Bone marrow smear · May-Grünwald-Giemsa/Pappenheim stain · brightfield, 40× oil-immersion objective:
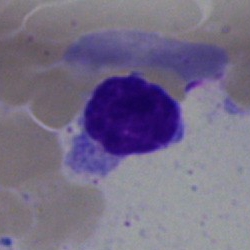

Showing a lymphocyte.